Bone marrow aspirate smear
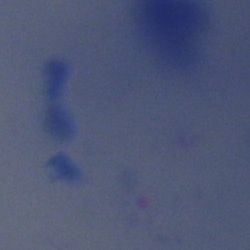 Artifact.